Bone marrow smear.
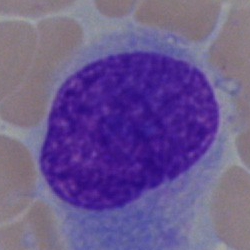Cell type = blast.